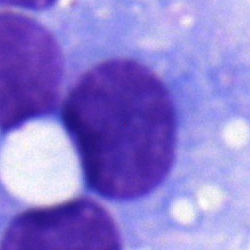 Specimen: bone marrow smear.
Cell: plasma cell.